250×250 px · bone marrow smear: 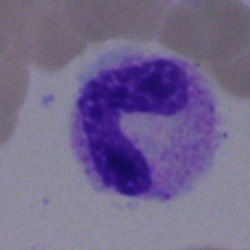
A band-form neutrophil.